Bone marrow smear:
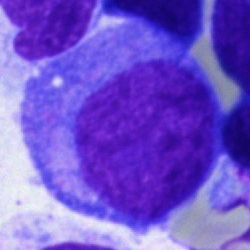
Specimen: bone marrow smear.
Classification: blast.